Peripheral blood smear. Romanowsky-type stain. 400 by 400 pixels: 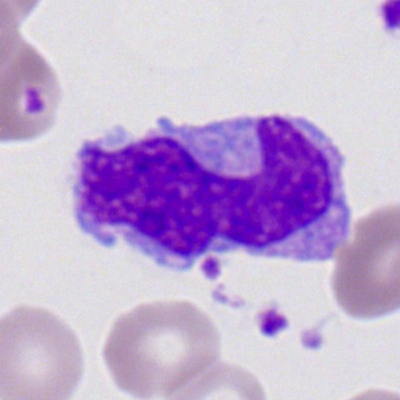The cell type is monocyte.